Peripheral blood smear:
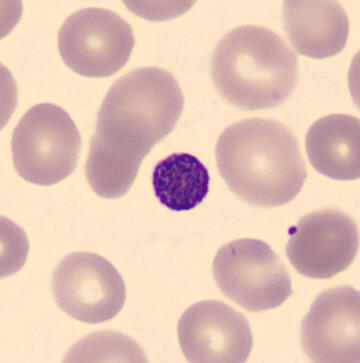 Showing a platelet.